Peripheral blood smear · 100× oil immersion, 14.14 px/µm · image size 400×400
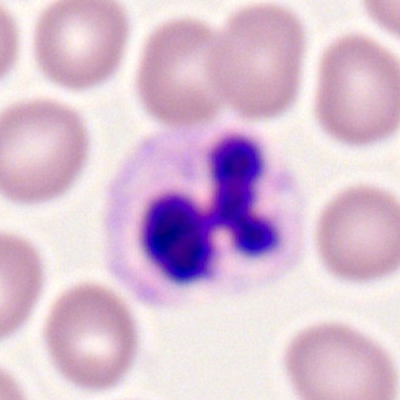
This is a neutrophil (segmented).